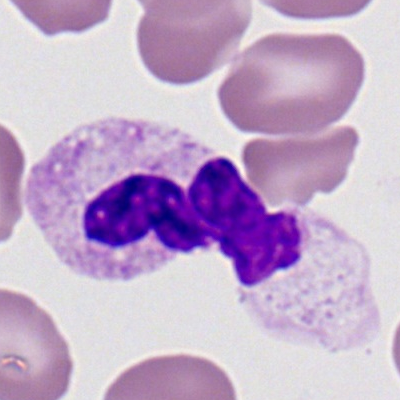

Morphological class: segmented neutrophil.